100× objective, oil immersion; peripheral blood film — 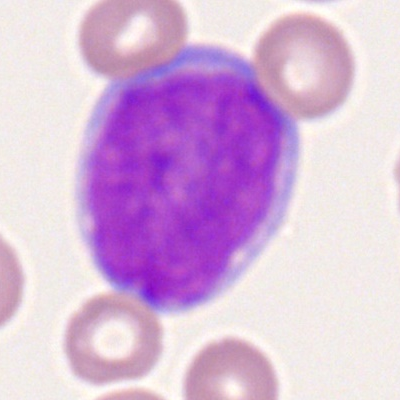Cell type: myeloblast.